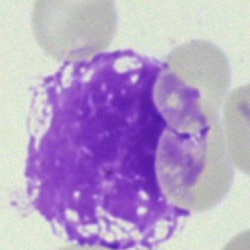

The classification is artifact.